Image size 250×250. Bone marrow aspirate smear:
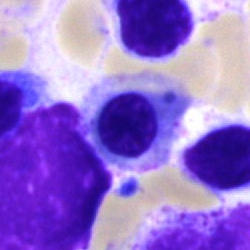
Specimen: bone marrow aspirate smear.
Cell: nucleated red blood cell.
Lineage: erythroid.